Cropped around one cell; Romanowsky-stained; peripheral blood smear:
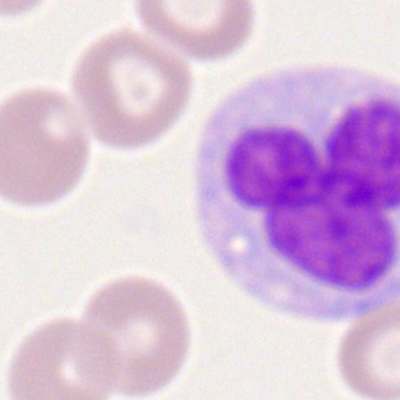 This is a monocyte.